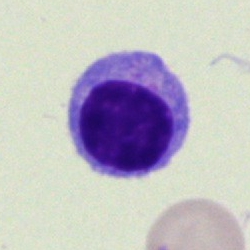

Bone marrow aspirate smear, cell at the center — lymphocyte.